250 by 250 pixels; bone marrow smear: 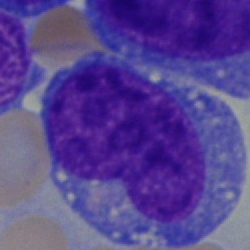
Cell type = blast.